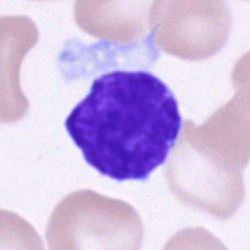

Q: What type of cell is this?
A: Unidentifiable cell.